Pappenheim-stained. Cropped around one cell. Bone marrow smear
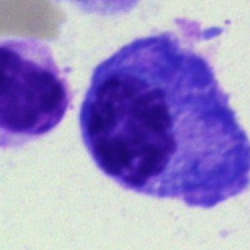 Cell at the center identified as a plasmacyte.